Image size 250×250 · bone marrow aspirate smear.
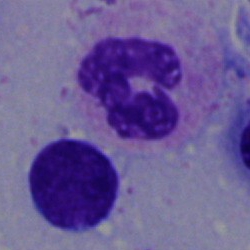

Q: What type of cell is this?
A: A polymorphonuclear neutrophil.